Bone marrow aspirate smear: 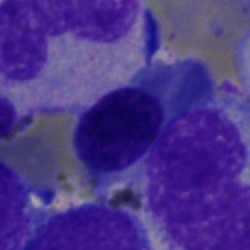
A normoblast.